Peripheral blood film
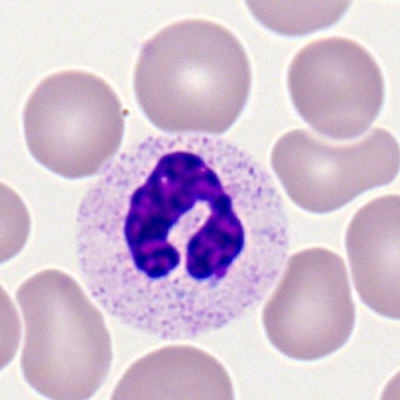
The cell is polymorphonuclear neutrophil.